100× oil immersion, 14.14 px/µm; peripheral blood film; cell of interest centered in the field.
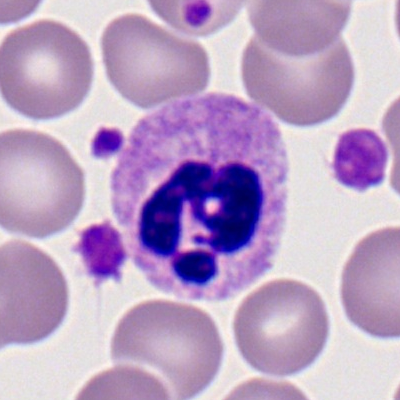

Cell = neutrophil (segmented).